Bone marrow smear; field centered on one cell.
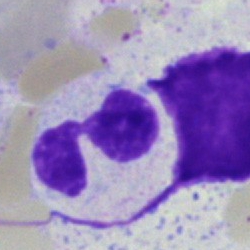
Impression → segmented neutrophil.